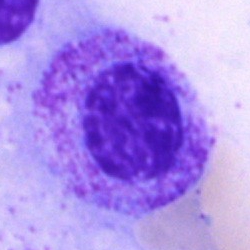 The cell shown is a myelocyte.